Bone marrow aspirate smear. Field centered on one cell.
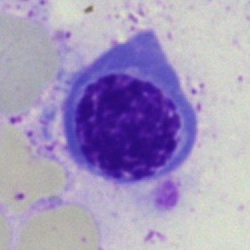

Impression → nucleated red blood cell.